Bone marrow aspirate smear:
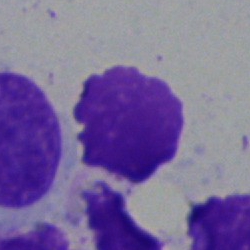

An artefact.